Bone marrow smear. 250×250
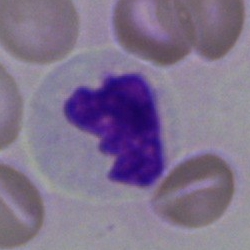 This is a neutrophil (segmented).